250×250 · bone marrow aspirate smear · brightfield microscopy, 40× oil immersion
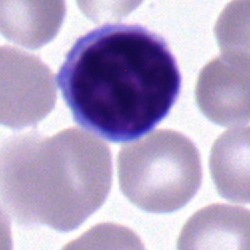 Cell — lymphocyte.